Single-cell crop. Bone marrow aspirate smear. 250×250
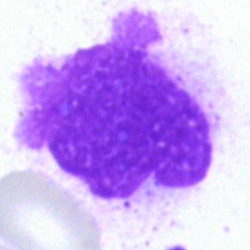
{"cell_type": "artifact"}